Bone marrow smear; 40× objective, oil immersion.
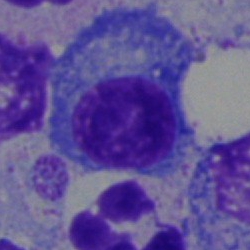

A plasmacyte.